Bone marrow aspirate smear — 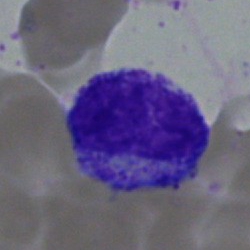

Myelocyte.